Bone marrow aspirate smear. Brightfield, 40× oil-immersion objective.
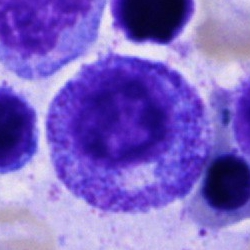 Q: What is the morphological classification of this cell?
A: This is a progranulocyte.